Bone marrow smear:
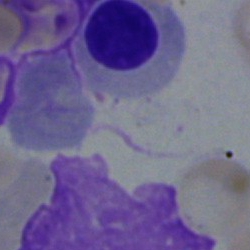

The cell shown is a myelocyte.